400×400; peripheral blood film — 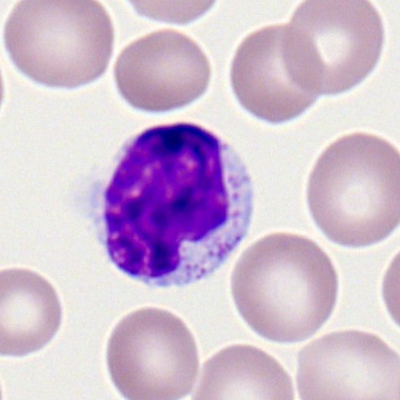 A lymphocyte.